Peripheral blood smear
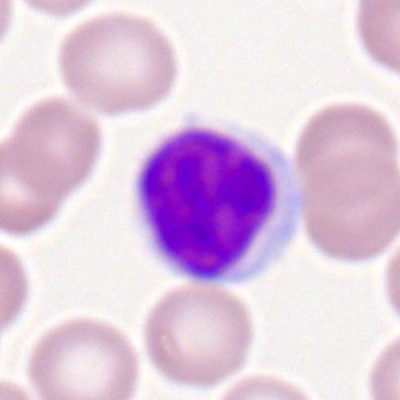This is a typical lymphocyte.